400×400. Peripheral blood film. Romanowsky-stained
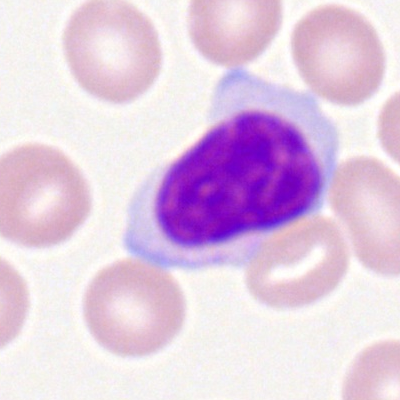Q: Identify the cell.
A: This is a myeloblast.